Bone marrow aspirate smear:
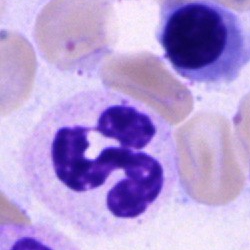 The cell shown is a segmented neutrophil.